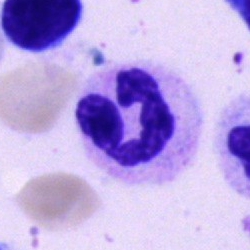Classification — segmented neutrophil.